Bone marrow smear — 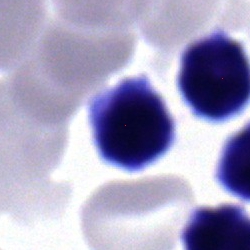

Morphology consistent with a lymphocyte.